May-Grünwald-Giemsa stain. Image size 250×250. Bone marrow aspirate smear: 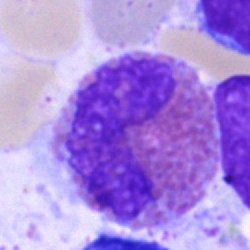Q: What type of cell is this?
A: An eosinophilic granulocyte.